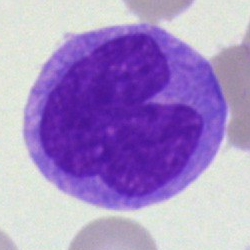 Showing a blast.